Pappenheim-stained; bone marrow smear
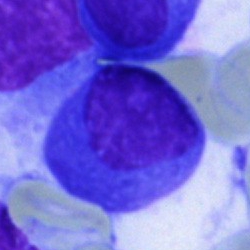 This is a plasma cell.